Field centered on one cell · bone marrow aspirate smear — 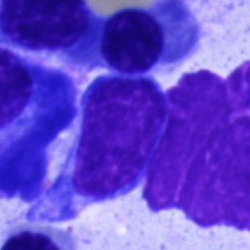

Showing an artifact.